Bone marrow aspirate smear.
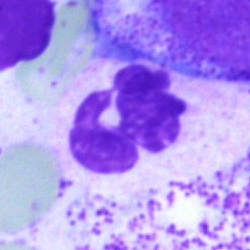 The cell shown is a polymorphonuclear neutrophil.